Bone marrow smear: 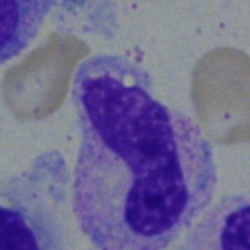

Showing a neutrophil (band).